Bone marrow smear
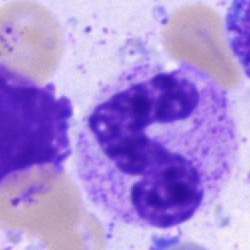
Impression → neutrophil (band).